Bone marrow smear — 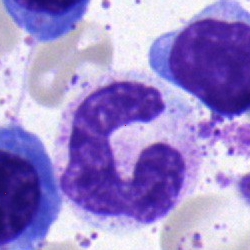
Morphology — band-form neutrophil.